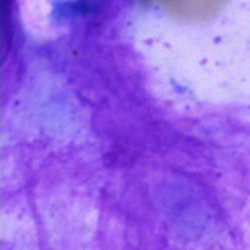 The cell shown is an artefact.